Bone marrow smear — 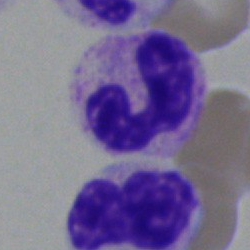

Morphology consistent with a neutrophil (segmented).